Bone marrow smear:
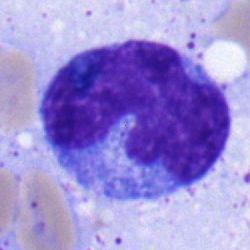
Cell — monocyte.